Bone marrow aspirate smear.
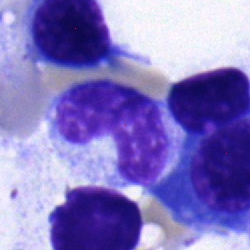The cell shown is a band-form neutrophil.